Cell of interest centered in the field. Bone marrow smear
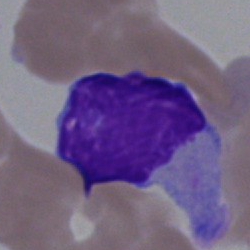This is a blast.